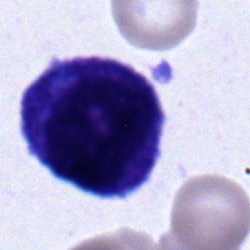

Single-cell crop from a bone marrow smear: lymphocyte.